Bone marrow smear · brightfield, 40× oil-immersion objective — 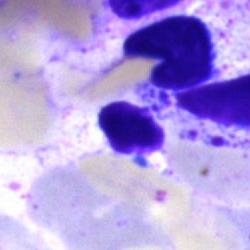
The morphological class is artefact.